40× oil immersion · single-cell crop · bone marrow aspirate smear: 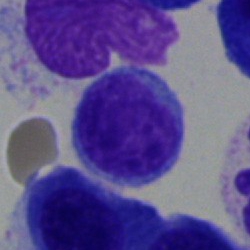Q: Identify the cell.
A: A lymphocyte.